Bone marrow smear — 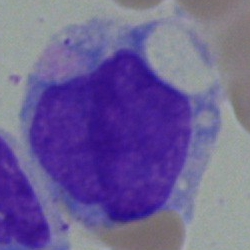

Showing a monocyte.